May-Grünwald-Giemsa/Pappenheim stain; bone marrow aspirate smear; 250×250 px: 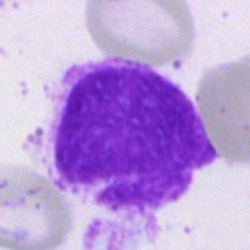

Morphological class: artifact.